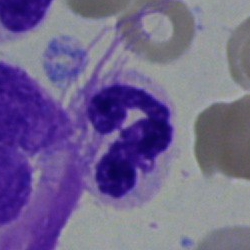 Classification = polymorphonuclear neutrophil.